Bone marrow smear · May-Grünwald-Giemsa/Pappenheim stain.
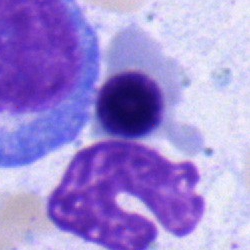Nucleated red blood cell.